Bone marrow smear
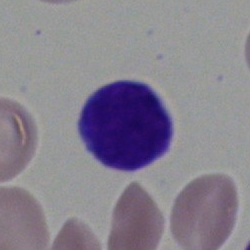Cell — lymphocyte.